Romanowsky stain. Peripheral blood film
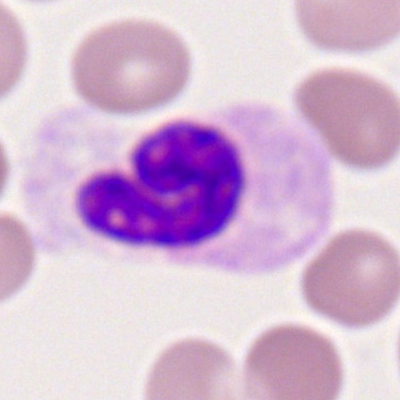

The classification is neutrophil (band).